40× oil immersion · bone marrow smear · Pappenheim-stained.
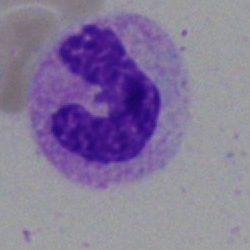
{"cell_type": "band-form neutrophil", "lineage": "myeloid"}